250 by 250 pixels · bone marrow aspirate smear
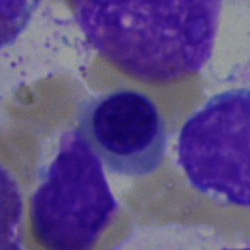
Morphology consistent with a nucleated red cell.